Bone marrow smear
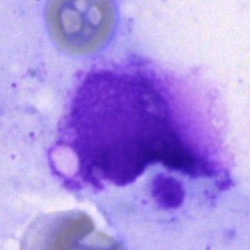 Morphological class: artifact.